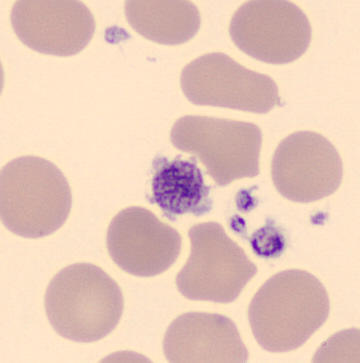 A platelet (thrombocyte) on a peripheral blood smear.